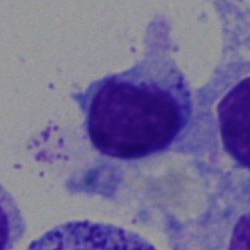

The cell shown is a lymphocyte.